Bone marrow aspirate smear: 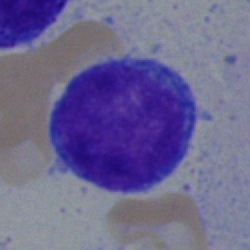Q: What type of cell is this?
A: This is a blast.